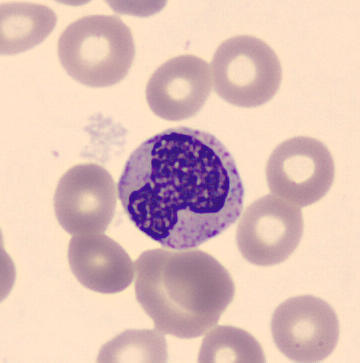
Q: Which cell type is shown here?
A: Metamyelocyte.